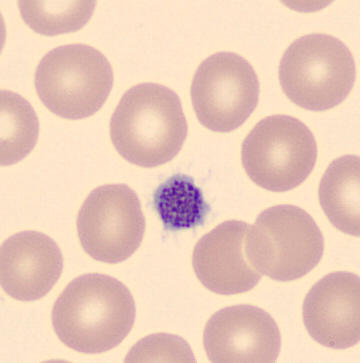
Cell type: platelet.